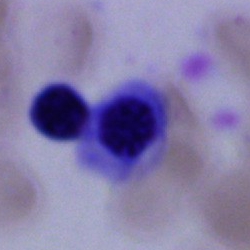

Single-cell crop from a bone marrow smear: nucleated red cell.